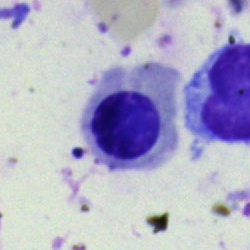Q: Identify the cell.
A: An erythroblast.